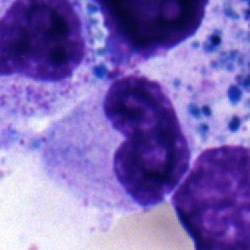

Impression → metamyelocyte.